Field centered on one cell. Bone marrow aspirate smear
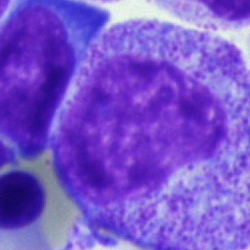Q: What cell is this?
A: This is a promyelocyte.